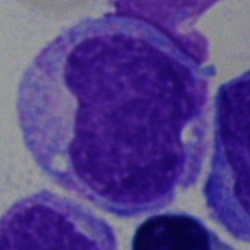
Cell — promyelocyte.